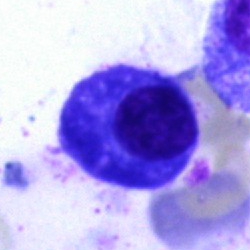This is a plasma cell.